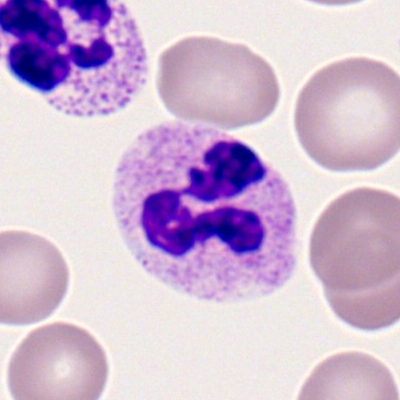

Specimen: peripheral blood film.
Classification: neutrophil (segmented).
Lineage: myeloid.